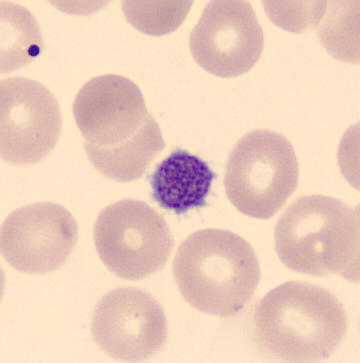 This is a thrombocyte.

CellaVision DM96. Peripheral blood smear.